40× oil immersion · bone marrow smear · image size 250×250.
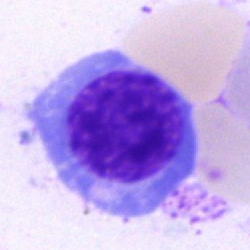 Q: Which cell type is shown here?
A: A normoblast.